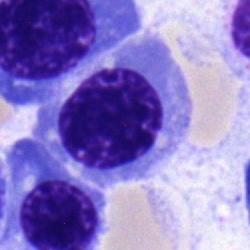
Q: What is shown here?
A: It is a nucleated red cell.